Bone marrow smear:
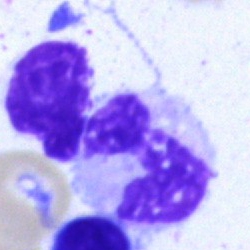

This is a neutrophil (segmented).